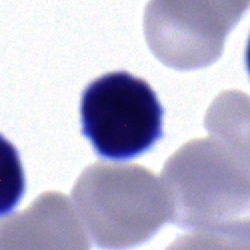 Morphology consistent with a lymphocyte.